Bone marrow smear; May-Grünwald-Giemsa/Pappenheim stain; cell of interest centered in the field
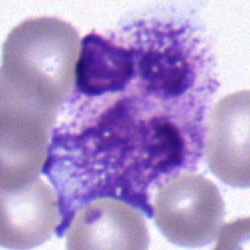Showing a polymorphonuclear neutrophil.